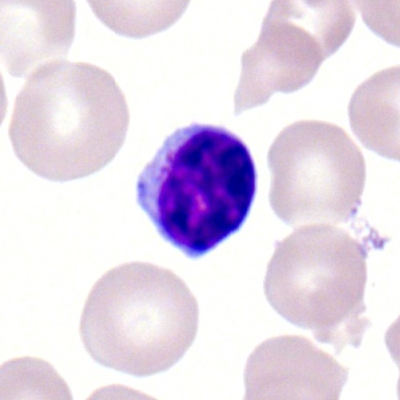Q: Which cell type is shown here?
A: A lymphocyte.